Peripheral blood film
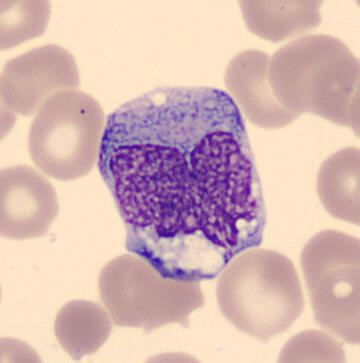
The cell shown is a monocyte.